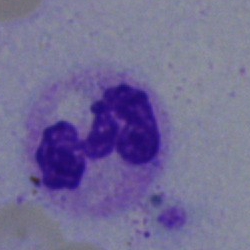
Specimen: bone marrow smear.
Cell: neutrophil (segmented).